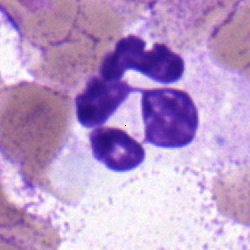A neutrophil (segmented) on a bone marrow smear.